Cell of interest centered in the field; bone marrow aspirate smear; 250 by 250 pixels:
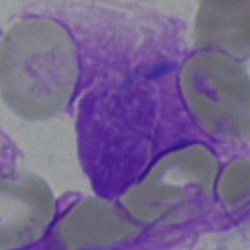Cell: artefact.